Bone marrow aspirate smear; brightfield, 40× oil-immersion objective
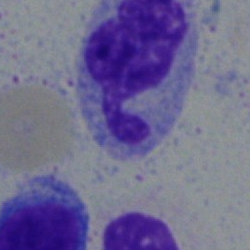
Showing a monocyte.